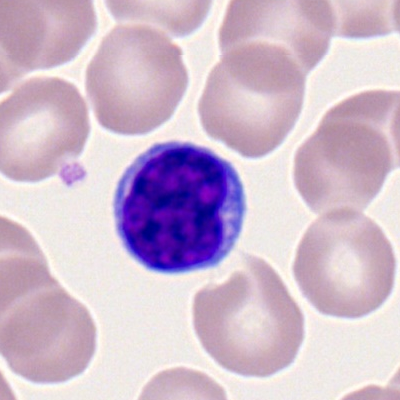 {"cell_type": "typical lymphocyte", "lineage": "lymphoid"}